250 by 250 pixels · May-Grünwald-Giemsa/Pappenheim stain · bone marrow aspirate smear.
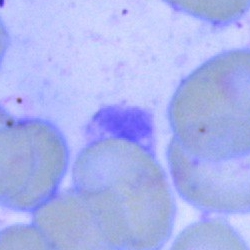
Morphology consistent with an artifact.